Peripheral blood film: 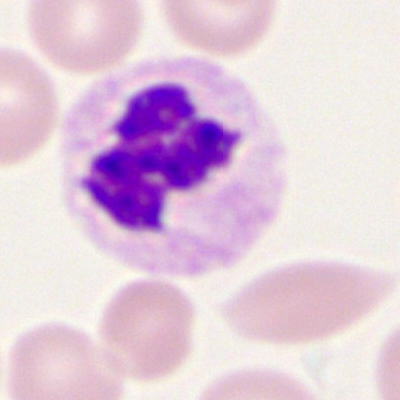

Morphological class — polymorphonuclear neutrophil.